Bone marrow aspirate smear. May-Grünwald-Giemsa/Pappenheim stain. Cropped around one cell
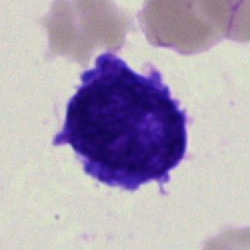
Q: What is shown here?
A: Blast.